Bone marrow smear; cell of interest centered in the field: 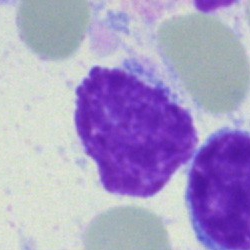

Q: What is shown here?
A: An artefact.